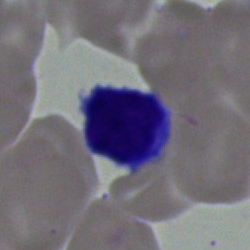Classification = lymphocyte.